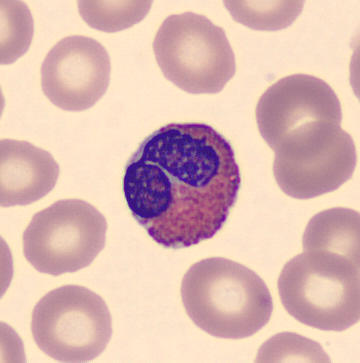Impression — eosinophilic granulocyte.